Bone marrow smear: 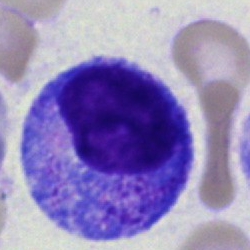 The cell is progranulocyte.